Peripheral blood smear — 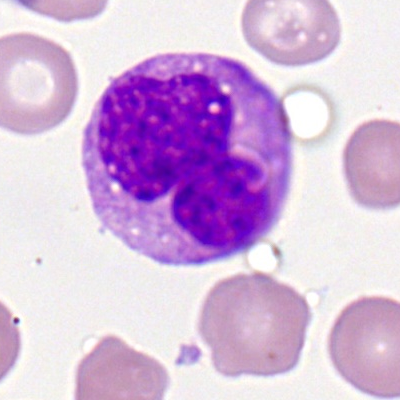
Cell type = monocyte.